Image size 250×250 · bone marrow smear · single-cell crop:
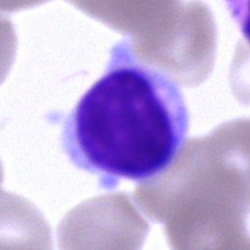Classification — lymphocyte.